250 by 250 pixels; bone marrow aspirate smear; field centered on one cell: 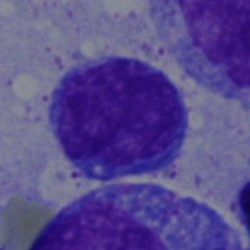This is a lymphocyte.